Field centered on one cell · bone marrow aspirate smear — 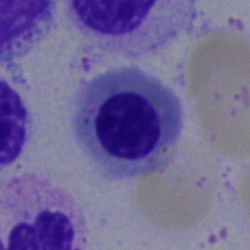Specimen: bone marrow smear.
Cell type: nucleated red cell.
Lineage: erythroid.